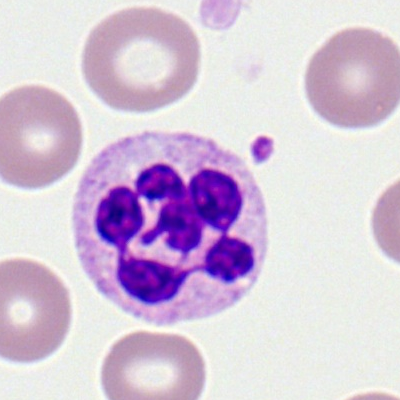
Morphological class = neutrophil (segmented).